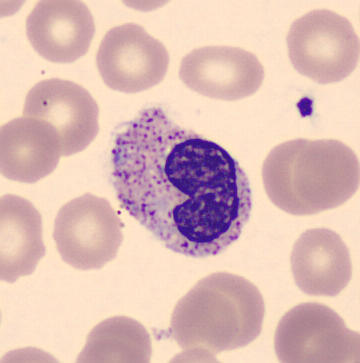
Q: What is shown here?
A: It is a metamyelocyte.
Preparation: Peripheral blood smear.